Bone marrow smear. May-Grünwald-Giemsa/Pappenheim stain. Field centered on one cell: 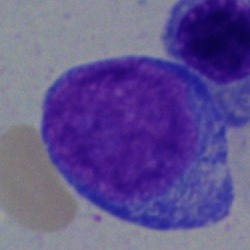

This is a blast cell.